Peripheral blood smear. Romanowsky stain. Cropped around one cell:
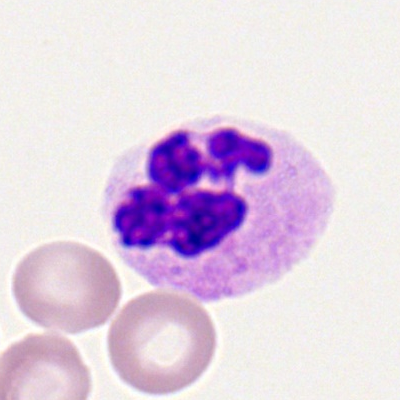Q: What is shown here?
A: A polymorphonuclear neutrophil.